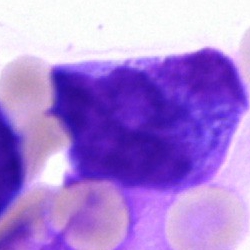

Bone marrow smear showing a blast.